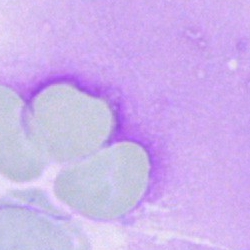

The classification is artefact.